Peripheral blood smear; 400 by 400 pixels; M8 digital microscope (Precipoint), 100× oil immersion: 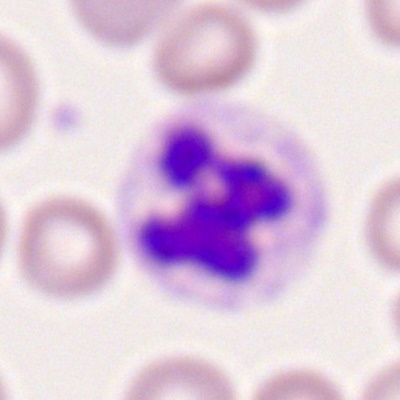 Morphological class: polymorphonuclear neutrophil.